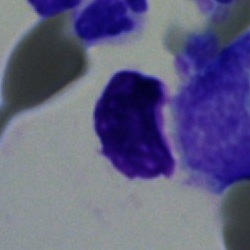 Impression → artifact.